Peripheral blood film — 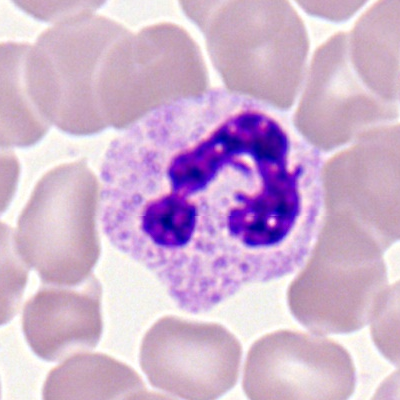

{"cell_type": "neutrophil (segmented)", "lineage": "myeloid"}